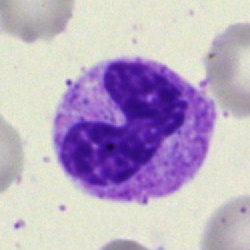

Showing a neutrophil (band).